Bone marrow aspirate smear. Image size 250×250. Cell of interest centered in the field — 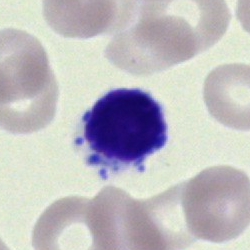 Cell at the center identified as a lymphocyte.